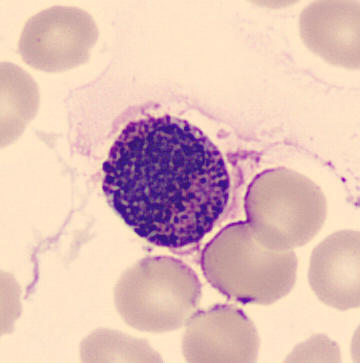{"cell_type": "basophilic granulocyte"}
Acquisition: CellaVision DM96 · cell of interest centered in the field · peripheral blood film.